Cropped around one cell; bone marrow smear
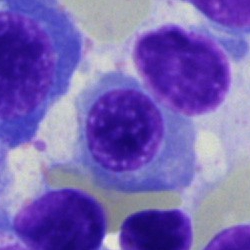 Q: Which cell type is shown here?
A: It is an erythroblast.